Bone marrow smear — 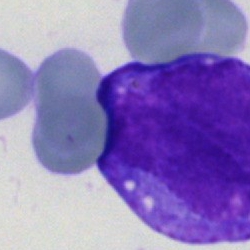
Showing a blast cell.